Bone marrow smear · single-cell crop · 250 by 250 pixels.
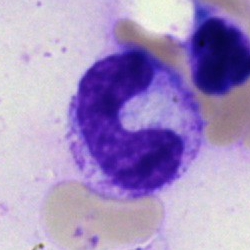 Impression → neutrophil (band).